May-Grünwald-Giemsa/Pappenheim stain; bone marrow smear.
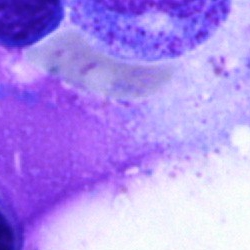 Specimen: bone marrow aspirate smear.
Classification: artefact.